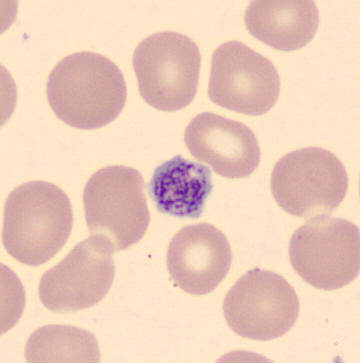
Platelet.

Image: Peripheral blood smear.